Bone marrow smear. Brightfield microscopy, 40× oil immersion — 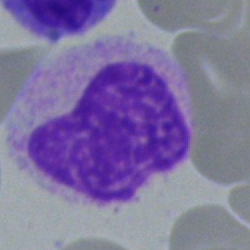 Specimen: bone marrow smear.
Classification: artifact.